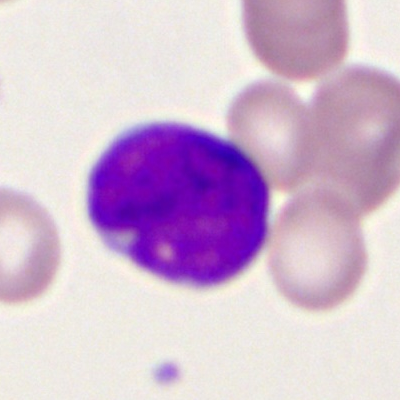
The morphological class is myeloid blast.